Single-cell crop; bone marrow aspirate smear
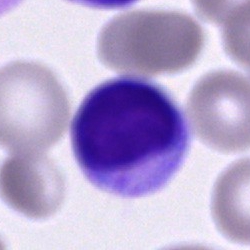 Lymphocyte.